Bone marrow aspirate smear. May-Grünwald-Giemsa stain
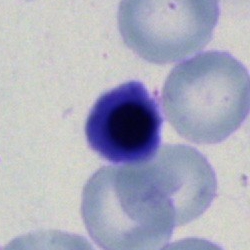The cell type is nucleated red blood cell.